Bone marrow smear.
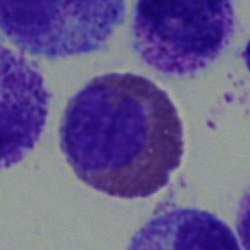

This is an eosinophilic granulocyte.